Bone marrow smear.
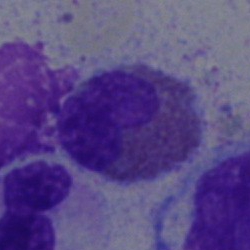Q: What type of cell is this?
A: This is an eosinophil.